250 by 250 pixels · bone marrow aspirate smear · cell of interest centered in the field
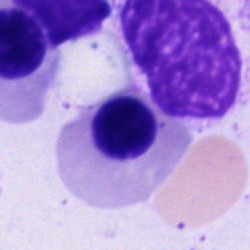 Q: What type of cell is this?
A: Nucleated red cell.